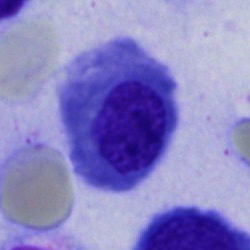

Bone marrow aspirate smear, cell at the center — nucleated red blood cell.